Peripheral blood film — 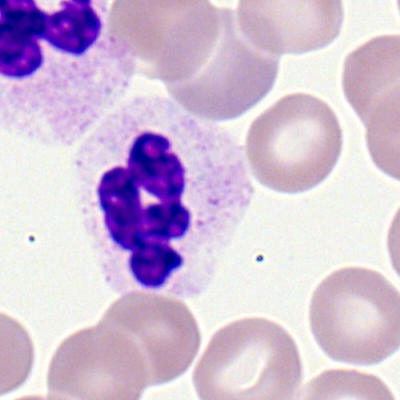 The cell type is neutrophil (segmented).